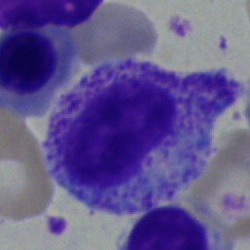

The cell shown is a myelocyte.